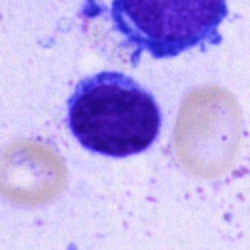

Impression → lymphocyte.